Bone marrow aspirate smear:
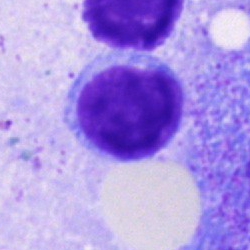

The cell type is lymphocyte.